Bone marrow smear
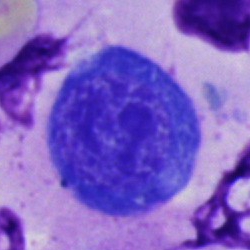{"cell_type": "erythroblast"}